Single-cell crop · bone marrow aspirate smear: 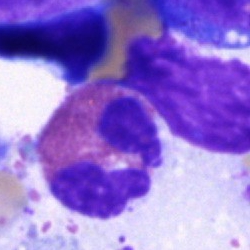

The cell type is eosinophilic granulocyte.